400×400 px · brightfield, 100× oil-immersion objective · peripheral blood smear
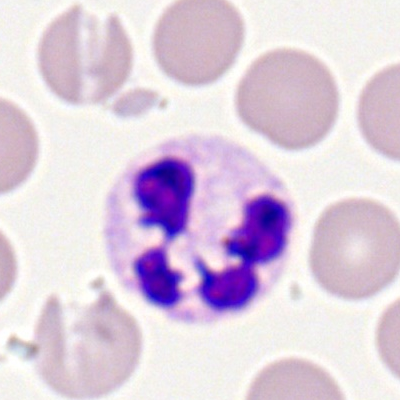

Cell — neutrophil (segmented).